Bone marrow smear; cropped around one cell: 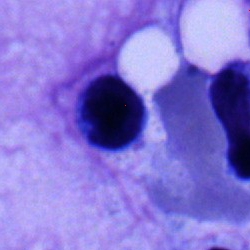The classification is lymphocyte.